Bone marrow smear; cropped around one cell:
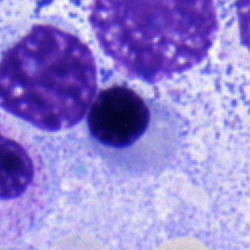
Classification: erythroblast.